400 by 400 pixels; peripheral blood film; 100× oil immersion, 14.14 px/µm:
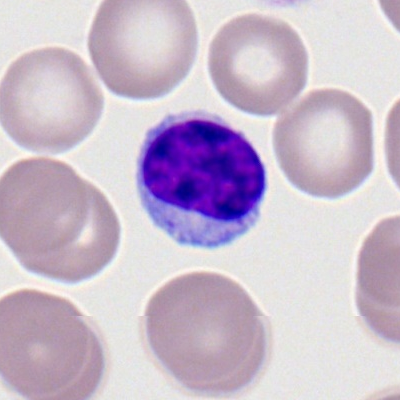 Q: What type of cell is this?
A: This is a lymphocyte.